Bone marrow aspirate smear
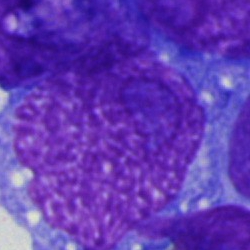Morphological class: artefact.